Bone marrow aspirate smear
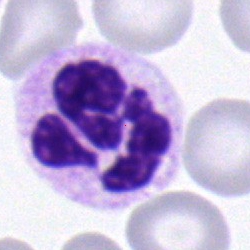Morphology consistent with a neutrophil (segmented).